Bone marrow smear:
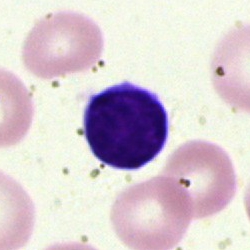 Lymphocyte.